Bone marrow smear. Single-cell crop
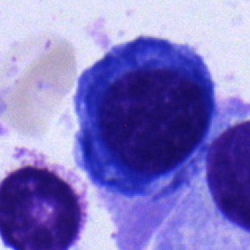 The cell is plasmacyte.